Bone marrow aspirate smear:
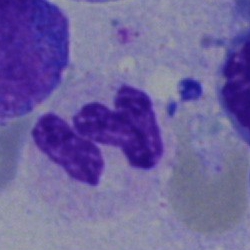
This is a segmented neutrophil.